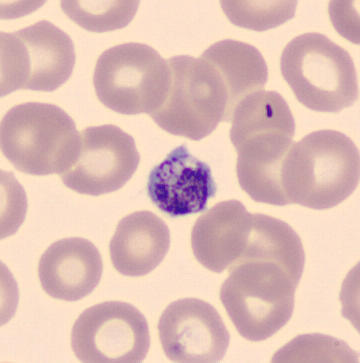This is a platelet. Image: CellaVision DM96 digital cell image. Peripheral blood film.